Bone marrow smear:
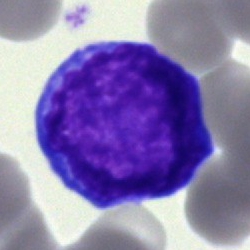 A blast cell.